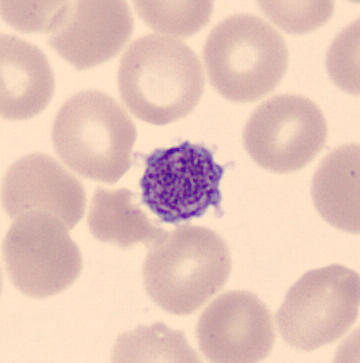

Specimen: peripheral blood film.
Classification: platelet (thrombocyte). CellaVision DM96.